Bone marrow aspirate smear · May-Grünwald-Giemsa stain: 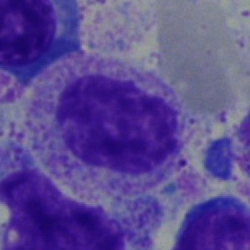
Q: What is the morphological classification of this cell?
A: Myelocyte.